Bone marrow smear; cropped around one cell — 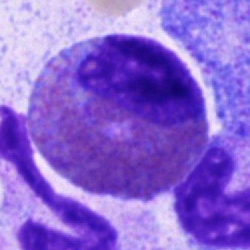This is an eosinophil.